40× oil immersion · bone marrow smear: 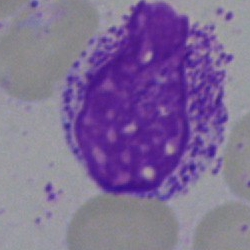
{"cell_type": "artefact"}